Bone marrow smear. 250×250 px
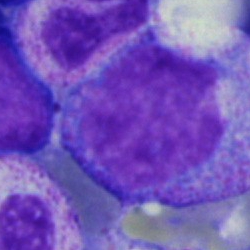

Cell: progranulocyte.